Bone marrow aspirate smear: 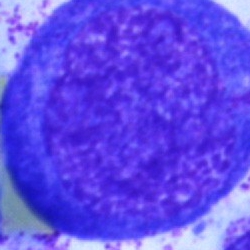

Cell at the center identified as a proerythroblast.